Bone marrow aspirate smear:
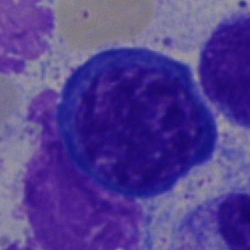 Showing a normoblast.